Bone marrow aspirate smear
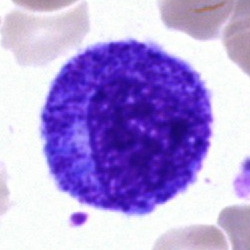
Cell — promyelocyte.